Bone marrow aspirate smear — 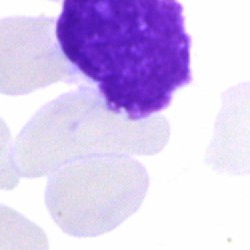
The cell is Gumprecht shadow.